Bone marrow smear.
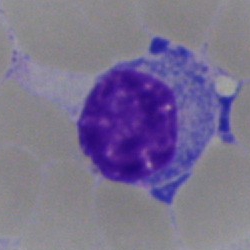Morphology consistent with a normoblast.